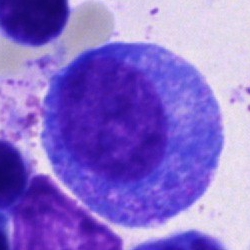 The cell is promyelocyte.